Cropped around one cell; 250 by 250 pixels; bone marrow aspirate smear: 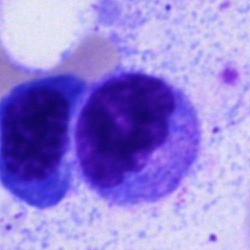

Morphological class = lymphocyte.